Bone marrow aspirate smear — 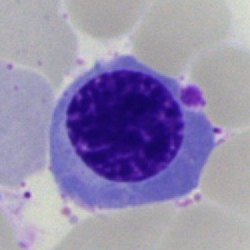
Specimen: bone marrow smear.
Cell: normoblast.